40× objective, oil immersion. 250 by 250 pixels. Bone marrow aspirate smear: 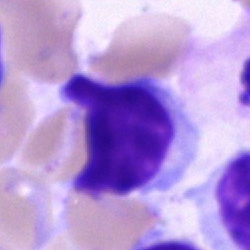

Q: Which cell type is shown here?
A: A lymphocyte.